40× oil immersion; single-cell crop; bone marrow smear
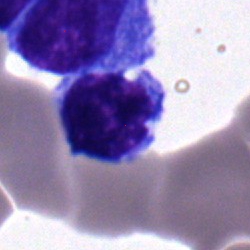

Q: Identify the cell.
A: Lymphocyte.